Bone marrow aspirate smear. Cropped around one cell: 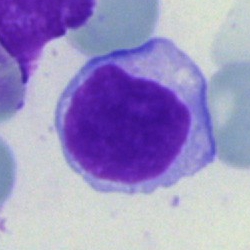 Morphological class: lymphocyte.